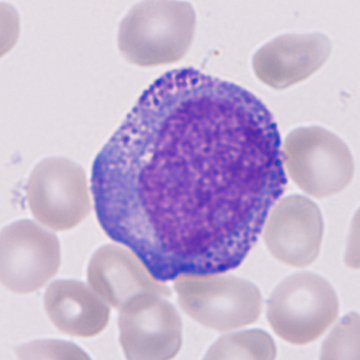

Cell at the center identified as an immature granulocyte (promyelocyte, myelocyte or metamyelocyte).